Bone marrow aspirate smear — 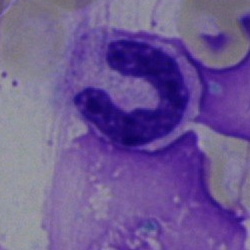 Q: What is the morphological classification of this cell?
A: Neutrophil (segmented).